40× oil immersion · bone marrow smear — 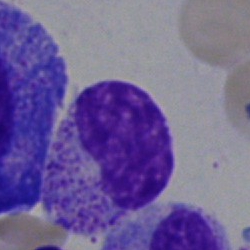This is a metamyelocyte.